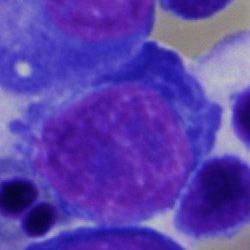

Morphology consistent with a pronormoblast.